Bone marrow aspirate smear. Brightfield microscopy, 40× oil immersion.
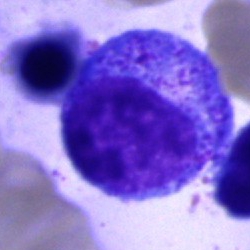

A promyelocyte.